Image size 250×250 · cropped around one cell · bone marrow smear.
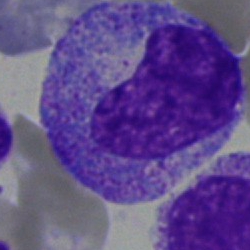 Impression → metamyelocyte.